Bone marrow smear:
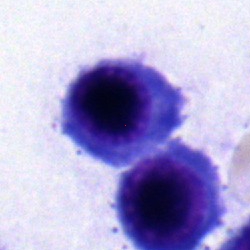
The cell type is nucleated red cell.